Bone marrow smear: 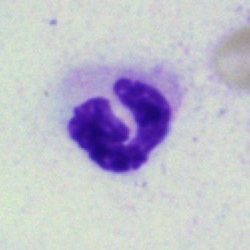

Morphology — neutrophil (segmented).